Single-cell crop; bone marrow aspirate smear: 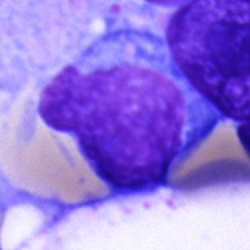Morphology — blast cell.